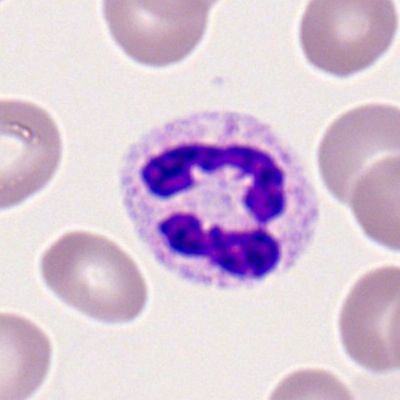

Morphology consistent with a neutrophil (segmented).